Brightfield, 40× oil-immersion objective · bone marrow smear: 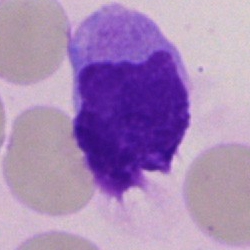
Cell at the center identified as an artefact.